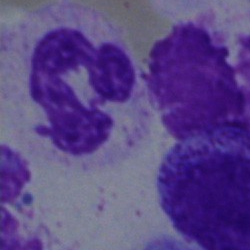 Specimen: bone marrow aspirate smear.
Cell: neutrophil (segmented).
Lineage: myeloid.